250×250 px. Bone marrow aspirate smear:
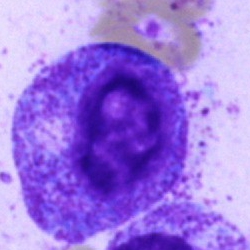A progranulocyte.